Bone marrow smear
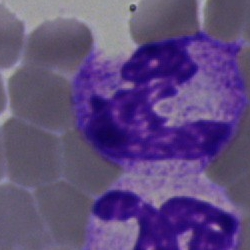A polymorphonuclear neutrophil.